Bone marrow smear: 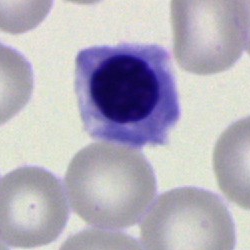{"cell_type": "nucleated red blood cell"}